Bone marrow smear:
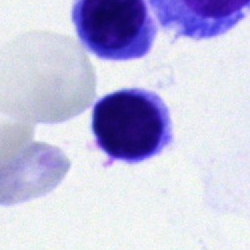

A lymphocyte.